Peripheral blood film: 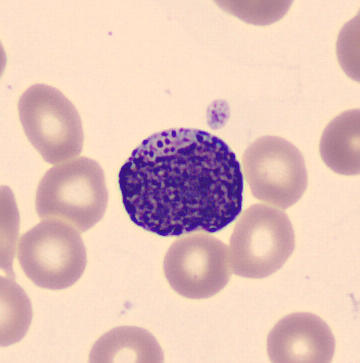

Morphology — promyelocyte.